May-Grünwald-Giemsa/Pappenheim stain; bone marrow smear.
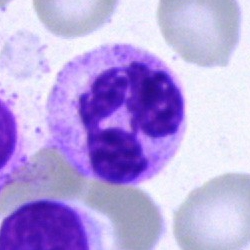
Cell: segmented neutrophil.